Bone marrow smear.
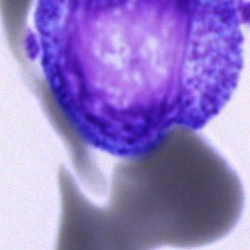 A promyelocyte.